Bone marrow aspirate smear:
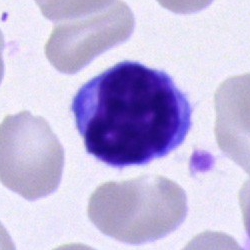 Q: Identify the cell.
A: Lymphocyte.